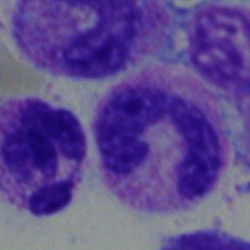

Q: Which cell type is shown here?
A: It is a stab cell.